Cell of interest centered in the field · bone marrow smear: 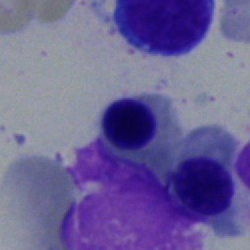 Impression — nucleated red blood cell.